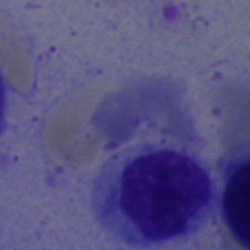 Cell: nucleated red blood cell.